Image size 250×250. Bone marrow smear. May-Grünwald-Giemsa stain
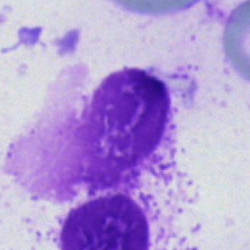 Q: What is shown here?
A: Artefact.